Bone marrow aspirate smear · 40× oil immersion:
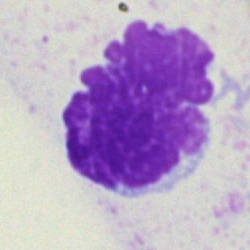 Impression — artifact.